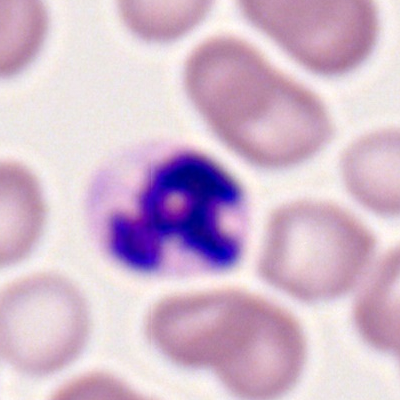

Impression — segmented neutrophil.